Bone marrow aspirate smear.
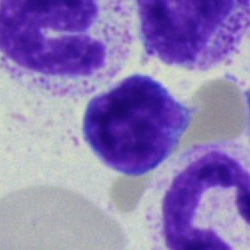 Specimen: bone marrow aspirate smear.
Classification: lymphocyte.
Lineage: lymphoid.